May-Grünwald-Giemsa/Pappenheim stain · bone marrow aspirate smear · image size 250×250: 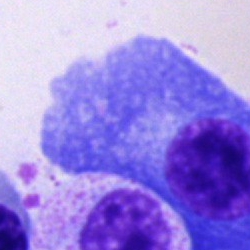
Specimen: bone marrow smear.
Morphological class: plasmacyte.
Lineage: lymphoid.